Bone marrow smear. 250×250 — 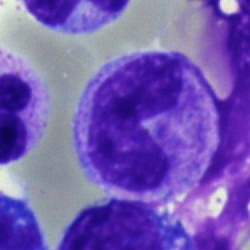
Impression — neutrophil (band).